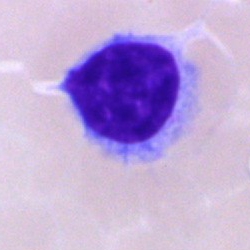 Specimen: bone marrow aspirate smear.
Cell: lymphocyte.
Lineage: lymphoid.